Bone marrow smear
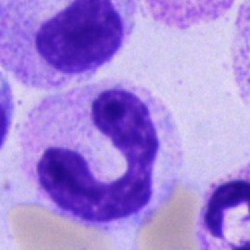 Impression — neutrophil (band).